May-Grünwald-Giemsa stain; bone marrow smear.
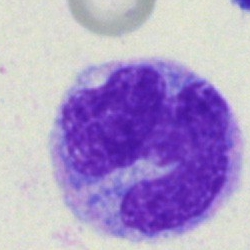

Specimen: bone marrow smear.
Cell: monocyte.
Lineage: myeloid.